Cropped around one cell; CellaVision DM96 digital cell image; peripheral blood film.
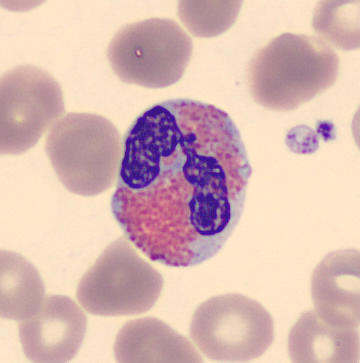Morphology — eosinophilic granulocyte.